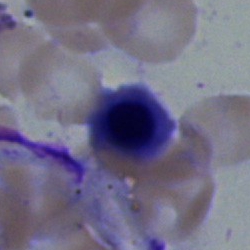Q: Identify the cell.
A: A nucleated red cell.